Bone marrow smear: 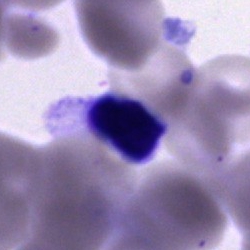Showing an artifact.